Brightfield microscopy, 40× oil immersion. Cell of interest centered in the field. Bone marrow smear: 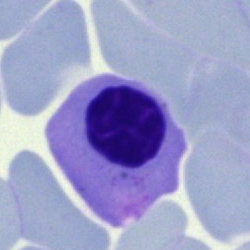

{"cell_type": "nucleated red blood cell"}